Bone marrow aspirate smear
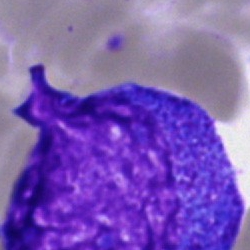{"cell_type": "progranulocyte", "lineage": "myeloid"}